Bone marrow smear.
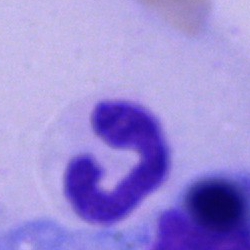

Q: What is the morphological classification of this cell?
A: Stab cell.